Bone marrow aspirate smear: 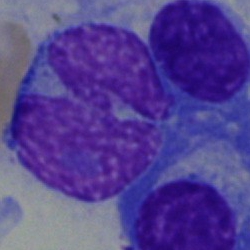

Q: Which cell type is shown here?
A: This is a blast.